Bone marrow aspirate smear:
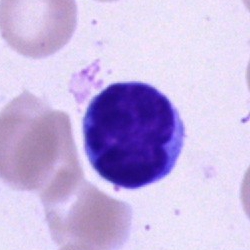Specimen: bone marrow aspirate smear.
Classification: lymphocyte.